May-Grünwald-Giemsa stain; bone marrow smear: 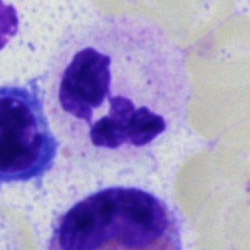 Morphology — neutrophil (segmented).